Bone marrow aspirate smear — 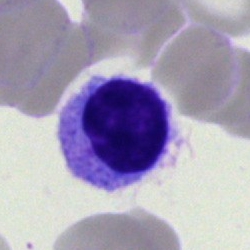

This is a lymphocyte.